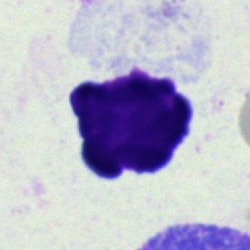
Specimen: bone marrow aspirate smear.
Cell type: artefact.